Bone marrow aspirate smear; May-Grünwald-Giemsa stain
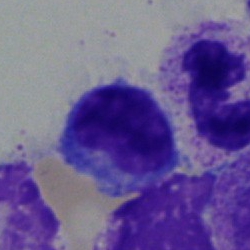 {"cell_type": "lymphocyte", "lineage": "lymphoid"}